Bone marrow smear — 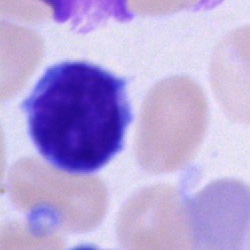 Cell: lymphocyte.